Bone marrow aspirate smear · May-Grünwald-Giemsa stain: 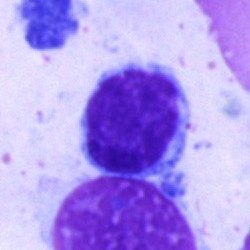 This is a lymphocyte.